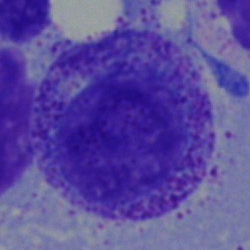

Bone marrow smear showing a myelocyte.